40× objective, oil immersion; bone marrow aspirate smear; single-cell crop — 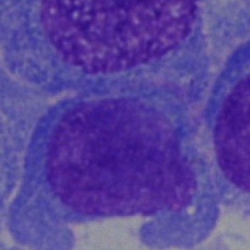
{"cell_type": "plasma cell", "lineage": "lymphoid"}